MGG-stained; bone marrow smear; image size 250×250:
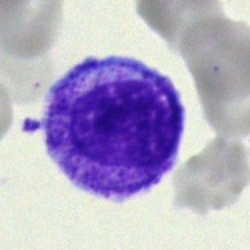
Specimen: bone marrow smear.
Cell type: myelocyte.
Lineage: myeloid.